Bone marrow aspirate smear
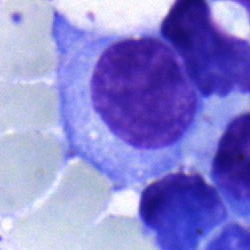
Plasmacyte.